Bone marrow smear: 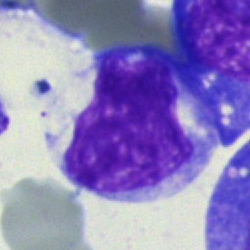
A monocyte.